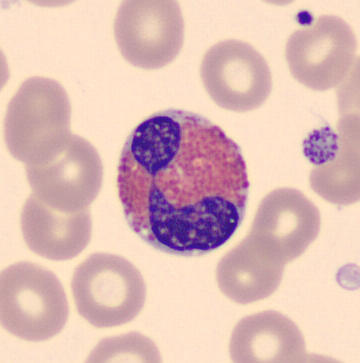Peripheral blood film, cell at the center — eosinophil.